Bone marrow aspirate smear:
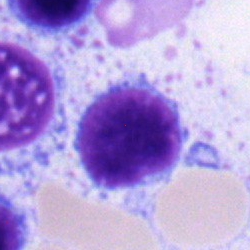 Specimen: bone marrow smear.
Cell type: lymphocyte.